Bone marrow smear:
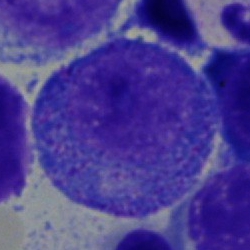 Showing a progranulocyte.